Bone marrow smear · 40× objective, oil immersion:
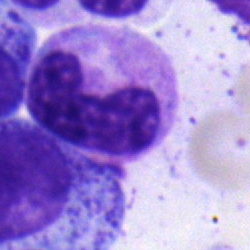Specimen: bone marrow smear.
Classification: neutrophil (band).
Lineage: myeloid.